Bone marrow smear · image size 250×250 · May-Grünwald-Giemsa/Pappenheim stain — 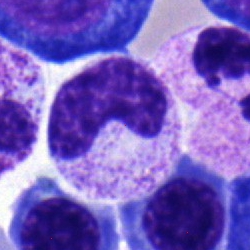

Morphological class = band neutrophil.